Bone marrow smear — 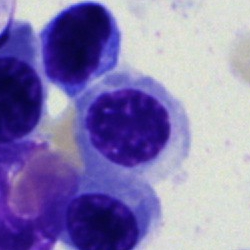Q: What is shown here?
A: It is a nucleated red cell.